Bone marrow smear · brightfield microscopy, 40× oil immersion: 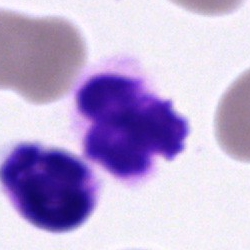
Morphology — polymorphonuclear neutrophil.